Cell of interest centered in the field; bone marrow smear: 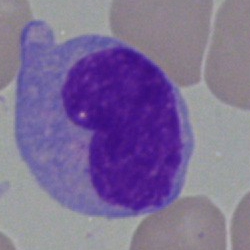 This is a monocyte.